Bone marrow aspirate smear
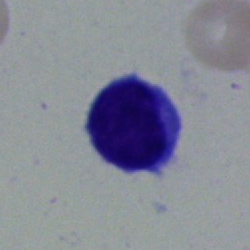
{"cell_type": "lymphocyte", "lineage": "lymphoid"}